Cell of interest centered in the field · bone marrow aspirate smear · 250×250: 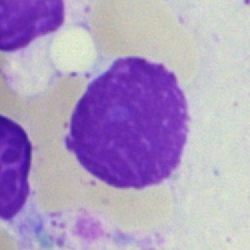

Q: What is shown here?
A: It is an artefact.